Peripheral blood smear. 400 by 400 pixels
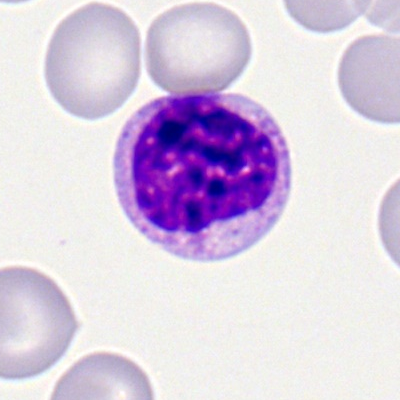Q: What type of cell is this?
A: Polymorphonuclear neutrophil.